40× oil immersion · bone marrow smear:
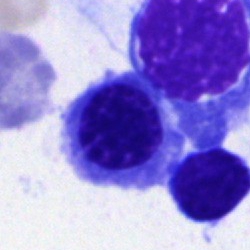The morphological class is erythroblast.